Peripheral blood film:
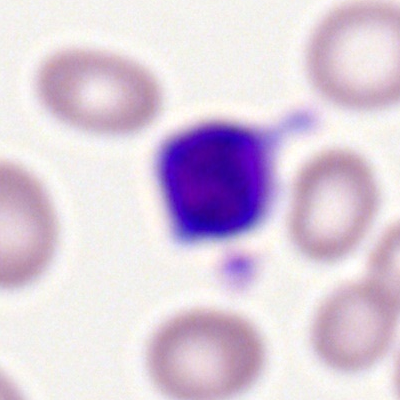Specimen: peripheral blood smear.
Cell: lymphocyte.